Peripheral blood film:
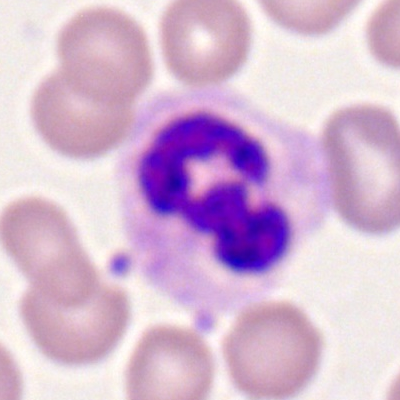 Specimen: peripheral blood film.
Morphological class: polymorphonuclear neutrophil.